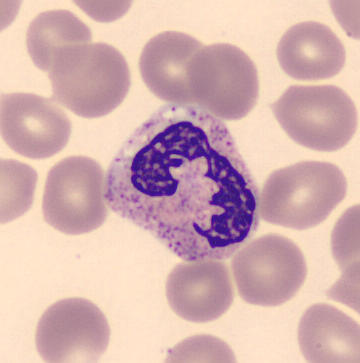

Q: What is the morphological classification of this cell?
A: This is a segmented neutrophil.